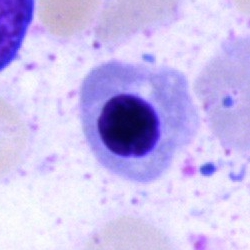 Cell: nucleated red blood cell.